Bone marrow aspirate smear; 250×250.
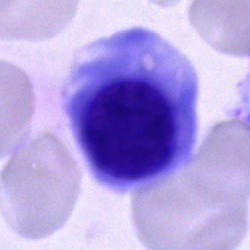 This is an erythroblast.